Cell of interest centered in the field. Bone marrow aspirate smear: 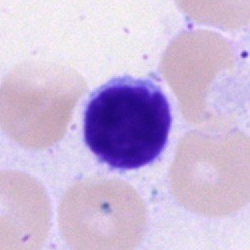

Impression — lymphocyte.